Bone marrow smear; 40× objective, oil immersion; 250×250
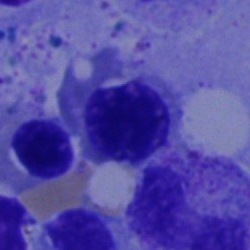Classification — nucleated red blood cell.